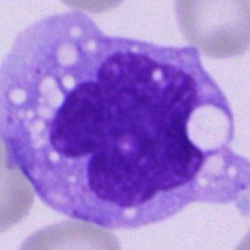

Specimen: bone marrow smear.
Cell type: monocyte.
Lineage: myeloid.